Brightfield, 40× oil-immersion objective. Bone marrow aspirate smear
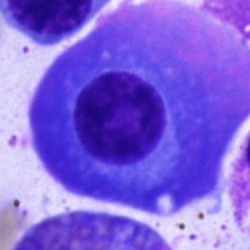
Morphology consistent with a plasma cell.